Bone marrow smear.
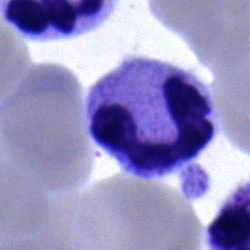

Q: What cell is this?
A: This is a segmented neutrophil.